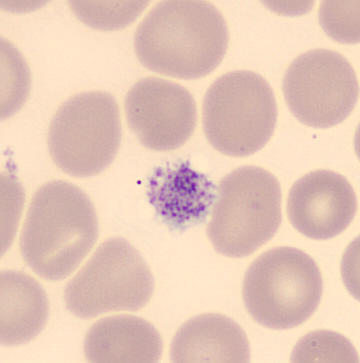Morphology → thrombocyte.